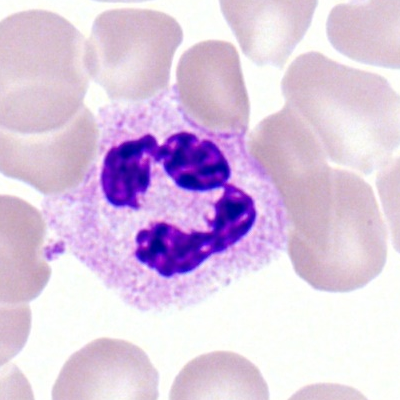

Single-cell crop from a peripheral blood smear: neutrophil (segmented).